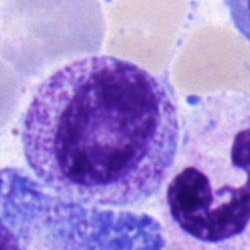 Morphological class = myelocyte.